Bone marrow smear:
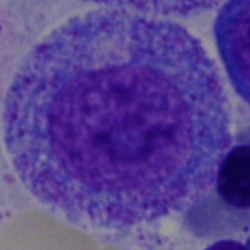Morphological class — promyelocyte.